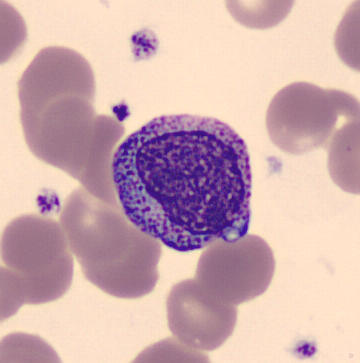
The cell is promyelocyte.